Bone marrow aspirate smear: 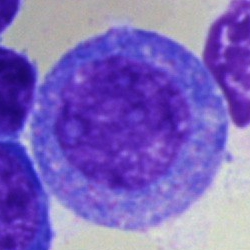 Cell type = promyelocyte.